Bone marrow smear: 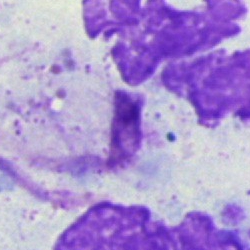Classification: artifact.